Peripheral blood film · field centered on one cell
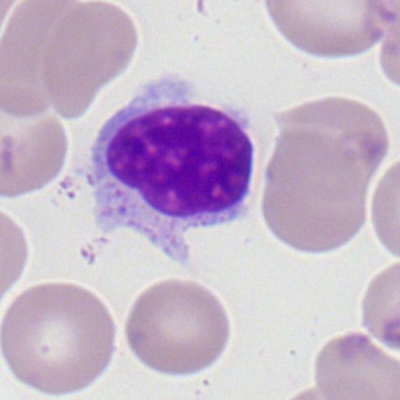 Specimen: peripheral blood smear.
Morphological class: lymphocyte.
Lineage: lymphoid.